Bone marrow aspirate smear
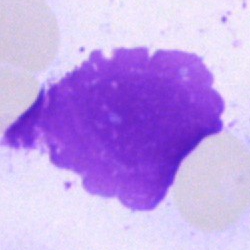Specimen: bone marrow smear.
Morphological class: artifact.